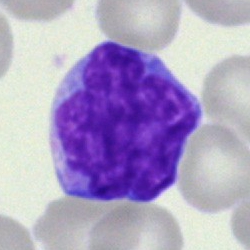
Q: What is the morphological classification of this cell?
A: It is a blast.